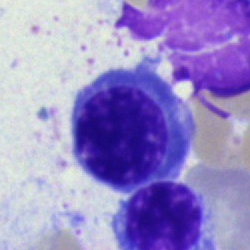 Morphological class — erythroblast.